Bone marrow smear: 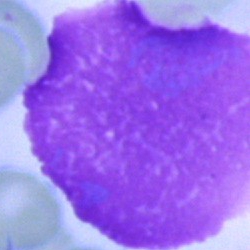Morphological class: artefact.